250×250 px. Bone marrow aspirate smear.
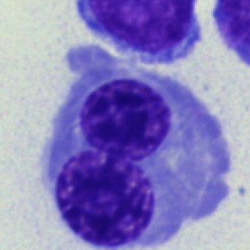

Specimen: bone marrow smear.
Cell: nucleated red blood cell.